Bone marrow smear.
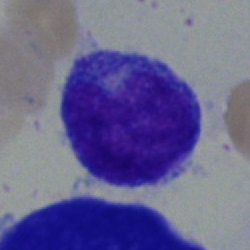

Impression — blast.